Brightfield, 100× oil-immersion objective; peripheral blood smear.
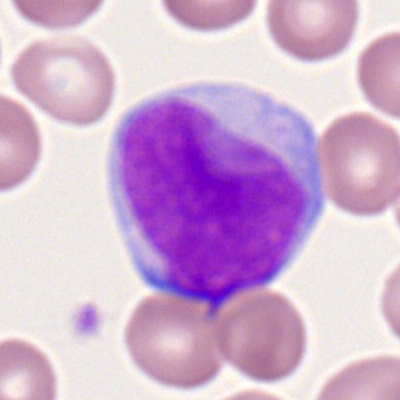Morphological class: myeloid blast.